Bone marrow smear. May-Grünwald-Giemsa stain. 250×250 — 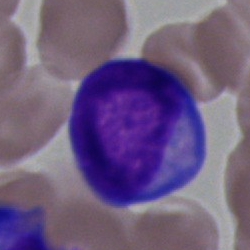

Morphology consistent with a blast.